40× objective, oil immersion; bone marrow smear:
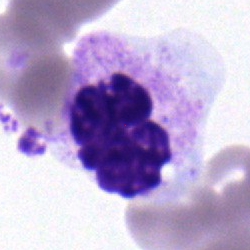Cell type — polymorphonuclear neutrophil.